Bone marrow smear; field centered on one cell.
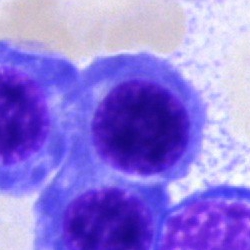
The cell type is erythroblast.